Pappenheim-stained · bone marrow aspirate smear: 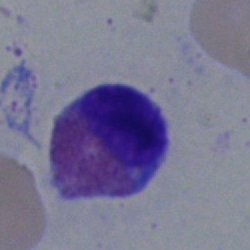
Specimen: bone marrow aspirate smear.
Cell: eosinophilic granulocyte.
Lineage: myeloid.